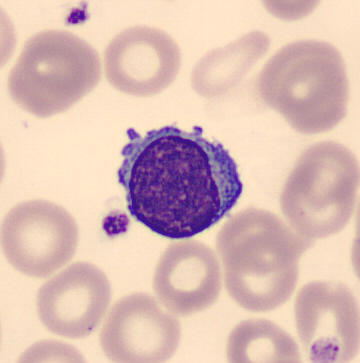

Showing a lymphocyte.
Peripheral blood film. Field centered on one cell.